250×250; bone marrow aspirate smear: 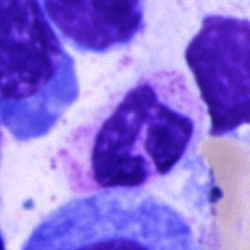Cell type = segmented neutrophil.